Bone marrow aspirate smear:
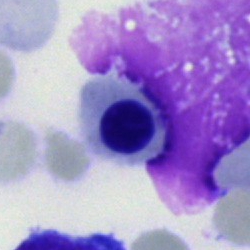 Morphology consistent with a normoblast.